Bone marrow aspirate smear
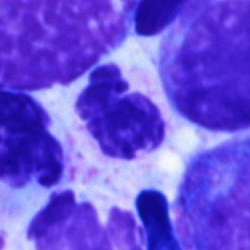 The classification is polymorphonuclear neutrophil.